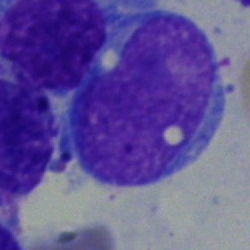Morphological class — blast.